Bone marrow aspirate smear — 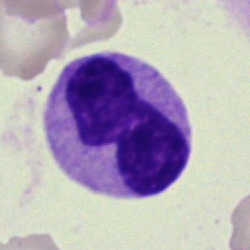
{"cell_type": "band-form neutrophil"}